Cropped around one cell · bone marrow smear — 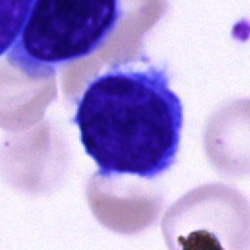
Q: Which cell type is shown here?
A: This is a lymphocyte.